Romanowsky stain; 400 by 400 pixels; peripheral blood smear
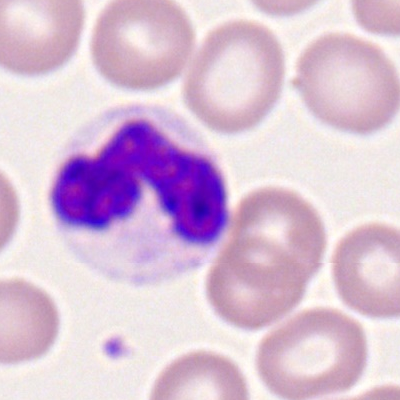
Morphology consistent with a segmented neutrophil.